Bone marrow aspirate smear. May-Grünwald-Giemsa stain:
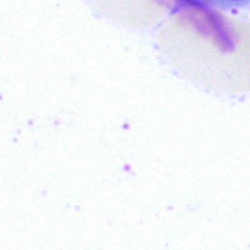Morphology consistent with an artifact.